Field centered on one cell. Bone marrow aspirate smear
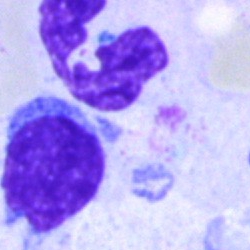

The cell shown is a polymorphonuclear neutrophil.